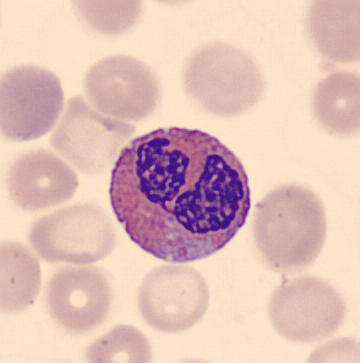

Peripheral blood smear · May-Grünwald-Giemsa-stained · CellaVision DM96.
Eosinophil.